MGG-stained. Bone marrow aspirate smear:
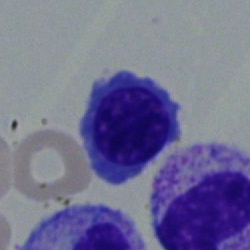The cell shown is an erythroblast.